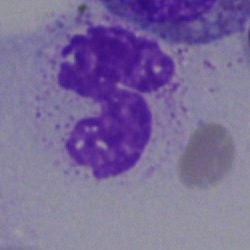 A segmented neutrophil on a bone marrow smear.